Bone marrow aspirate smear
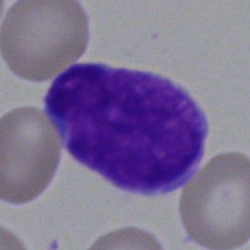Impression → blast cell.